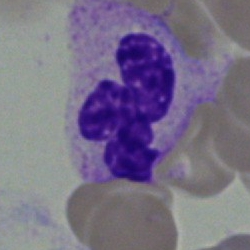 Specimen: bone marrow smear.
Morphological class: polymorphonuclear neutrophil.